Bone marrow aspirate smear
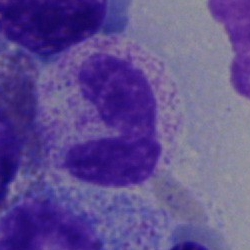
Q: What type of cell is this?
A: This is a segmented neutrophil.